Bone marrow smear:
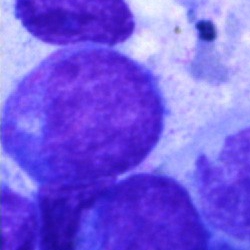

The morphological class is promyelocyte.